Bone marrow smear; May-Grünwald-Giemsa stain; cell of interest centered in the field — 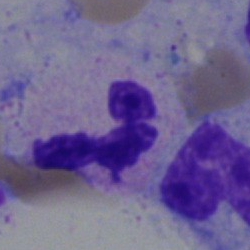

Q: What is shown here?
A: A polymorphonuclear neutrophil.